M8 digital microscope (Precipoint), 100× oil immersion. Peripheral blood film: 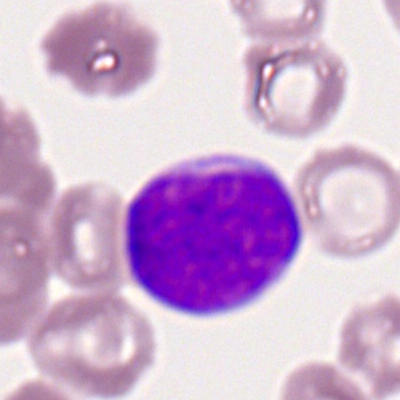
Q: What is the morphological classification of this cell?
A: This is a myeloid blast.